May-Grünwald-Giemsa/Pappenheim stain. Bone marrow aspirate smear — 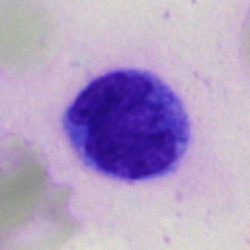

Q: Identify the cell.
A: This is a monocyte.